Bone marrow aspirate smear · May-Grünwald-Giemsa/Pappenheim stain.
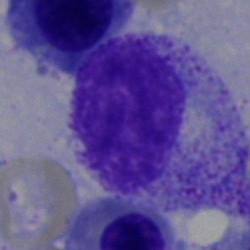

A promyelocyte.